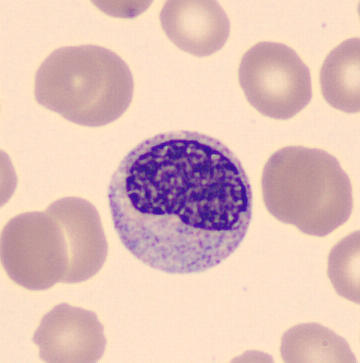360 by 363 pixels · single-cell crop.
Specimen: peripheral blood smear.
Morphological class: metamyelocyte.
Lineage: myeloid.